Bone marrow aspirate smear.
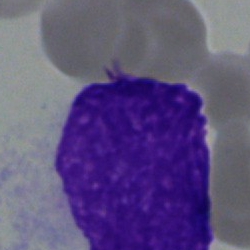 Morphology — artefact.